Bone marrow aspirate smear; image size 250×250: 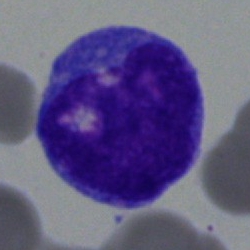

Morphological class — blast cell.